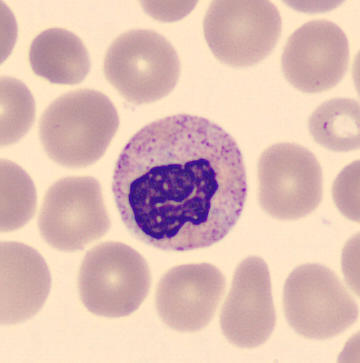 Peripheral blood film.
Classification = band-form neutrophil.